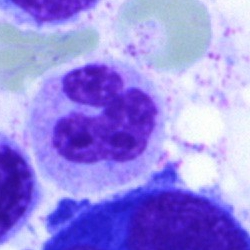 Morphology consistent with a segmented neutrophil.